Bone marrow smear. MGG-stained — 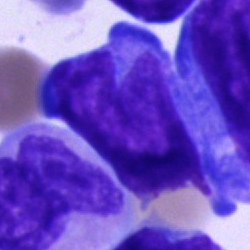Impression — blast.